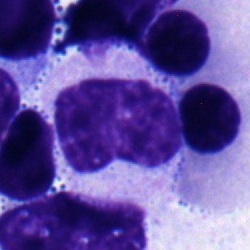

Q: What is the morphological classification of this cell?
A: It is a metamyelocyte.